Bone marrow aspirate smear.
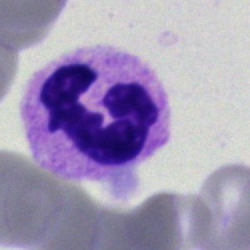Q: What is shown here?
A: It is a polymorphonuclear neutrophil.